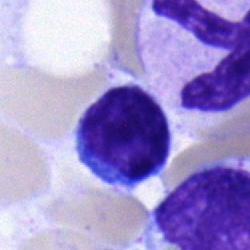This is a lymphocyte.